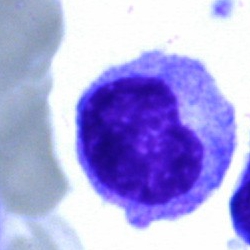

Q: Which cell type is shown here?
A: It is a monocyte.